Bone marrow aspirate smear — 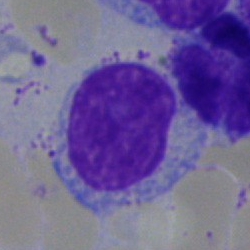

A lymphocyte.